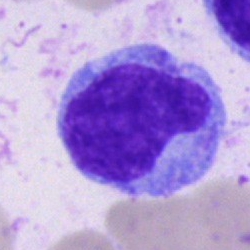 Bone marrow smear showing a plasma cell.